Bone marrow aspirate smear: 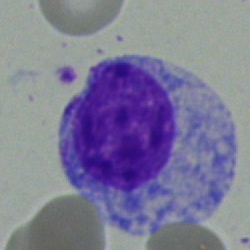
Morphology consistent with a myelocyte.